Bone marrow smear:
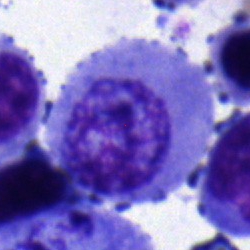

Showing a myelocyte.